Bone marrow aspirate smear: 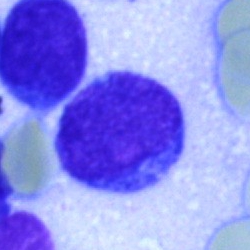
Q: What is the morphological classification of this cell?
A: A blast cell.